Bone marrow smear · May-Grünwald-Giemsa/Pappenheim stain:
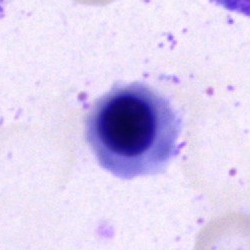This is a nucleated red blood cell.